Bone marrow aspirate smear.
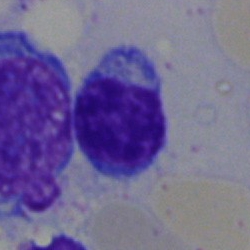

Showing a lymphocyte.